Brightfield, 40× oil-immersion objective. Bone marrow smear.
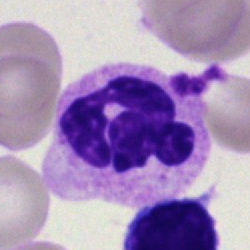
Morphological class = neutrophil (segmented).